Bone marrow aspirate smear. Image size 250×250. Pappenheim-stained
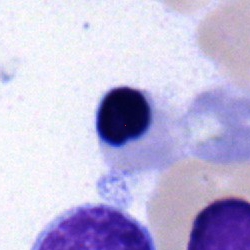Cell: nucleated red cell.